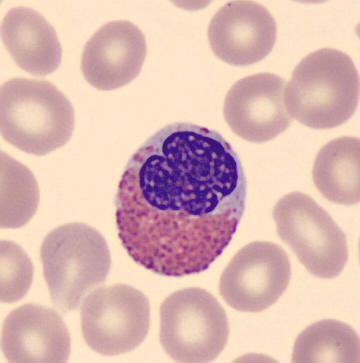
Peripheral blood smear. MGG stain. Classification — eosinophil.